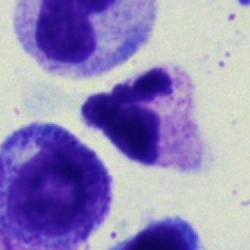

Morphological class: polymorphonuclear neutrophil.